Cropped around one cell · bone marrow aspirate smear · 250×250 px.
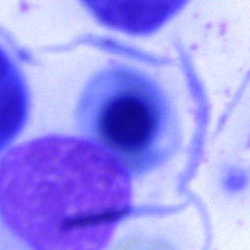 Cell type = normoblast.